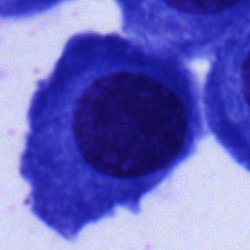

Q: Identify the cell.
A: This is a plasmacyte.